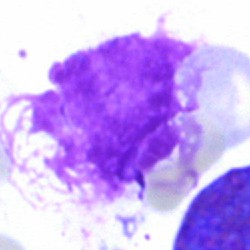 An artifact.